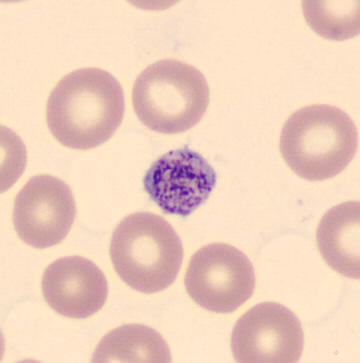

Specimen: peripheral blood film.
Classification: thrombocyte.
Image: MGG stain.